Peripheral blood film:
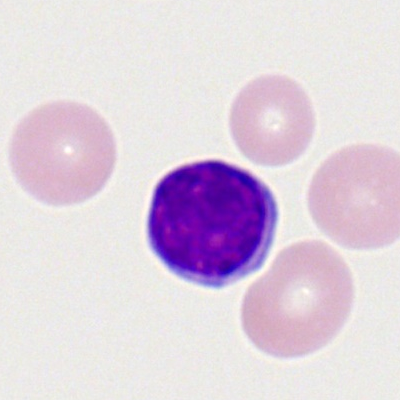

Classification — lymphocyte.